Cropped around one cell. 250×250 px. Bone marrow smear: 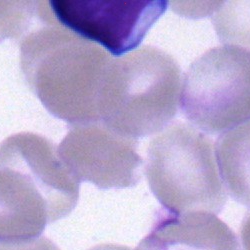
Specimen: bone marrow aspirate smear.
Classification: lymphocyte.
Lineage: lymphoid.